100× oil immersion, 14.14 px/µm · peripheral blood film:
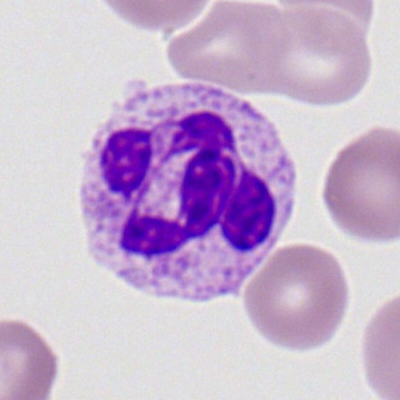Classification = polymorphonuclear neutrophil.